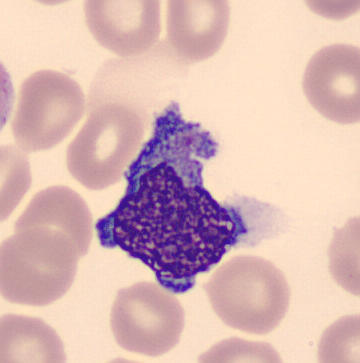 Specimen: peripheral blood film.
Cell type: monocyte.
Lineage: myeloid.